Peripheral blood film.
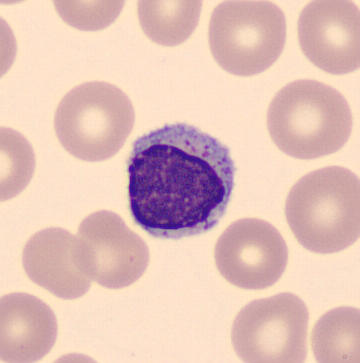

Morphology — lymphocyte.